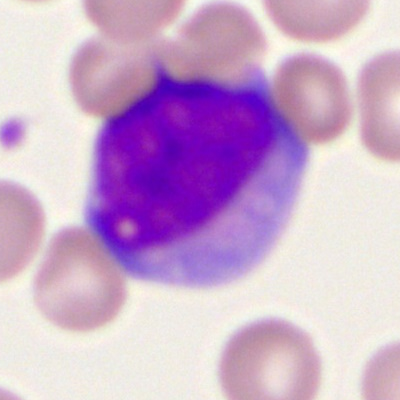Classification = myeloid blast.